Bone marrow smear: 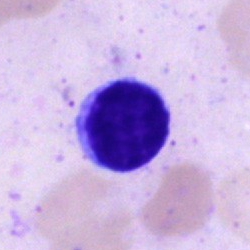Cell type: lymphocyte.